Bone marrow aspirate smear: 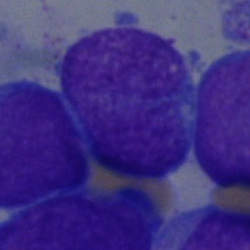 Showing a blast cell.